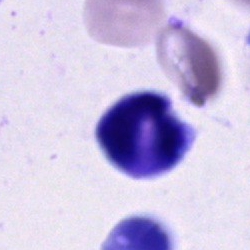

{"cell_type": "unidentifiable cell"}